250×250; field centered on one cell; bone marrow smear: 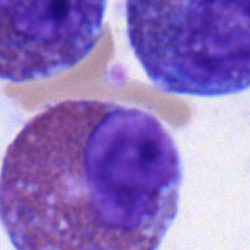 Q: What type of cell is this?
A: Eosinophil.